Bone marrow smear
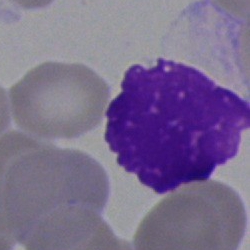 Cell — artefact.